Bone marrow aspirate smear
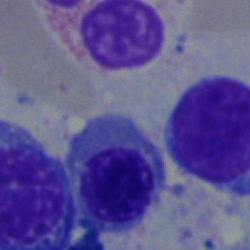Morphology consistent with a nucleated red cell.